Bone marrow aspirate smear; 250×250 px: 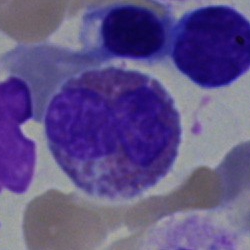
Specimen: bone marrow aspirate smear.
Classification: eosinophil.